250 by 250 pixels; bone marrow smear:
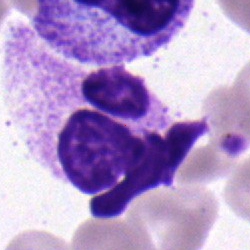 Specimen: bone marrow aspirate smear.
Cell type: segmented neutrophil.